Bone marrow smear · 40× oil immersion · May-Grünwald-Giemsa stain: 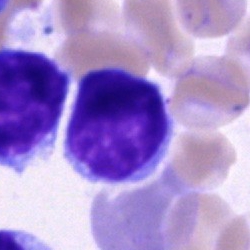
The cell shown is a lymphocyte.